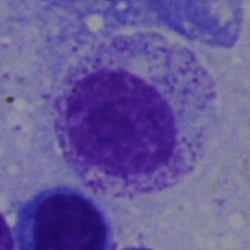
Q: Identify the cell.
A: A myelocyte.